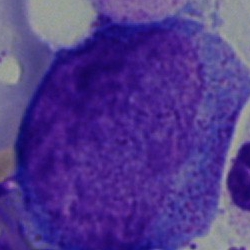
Cell = progranulocyte.